Bone marrow smear: 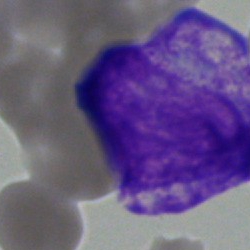
Cell: blast.